Bone marrow aspirate smear.
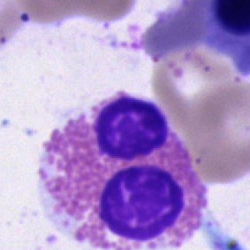Eosinophil.